Bone marrow aspirate smear. Image size 250×250:
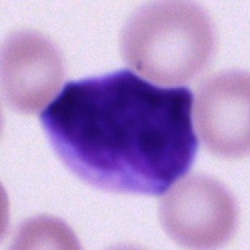
Impression → artifact.